Brightfield microscopy, 40× oil immersion; bone marrow aspirate smear — 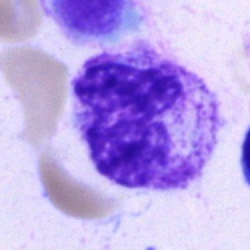

Specimen: bone marrow smear.
Classification: segmented neutrophil.